Bone marrow aspirate smear · 250 by 250 pixels
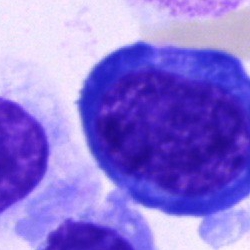 Q: What is shown here?
A: This is a normoblast.